Bone marrow aspirate smear: 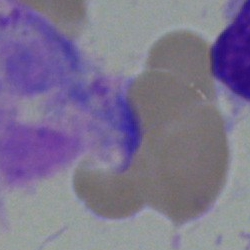 Specimen: bone marrow aspirate smear.
Classification: artifact.